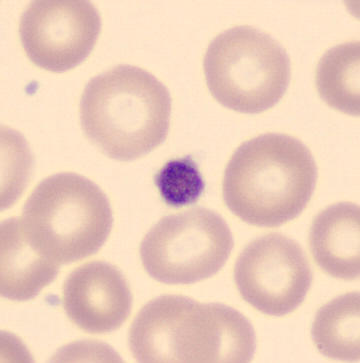 Q: What is shown here?
A: Thrombocyte.

Image: Peripheral blood smear.